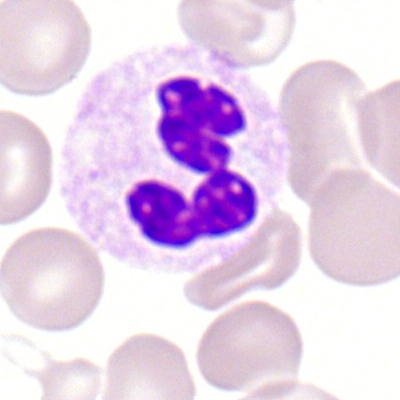 Cell type — neutrophil (segmented).